Bone marrow smear; 250 by 250 pixels — 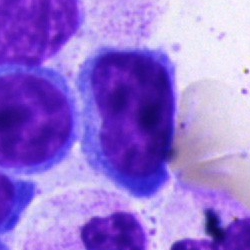Lymphocyte.